May-Grünwald-Giemsa stain. Bone marrow aspirate smear:
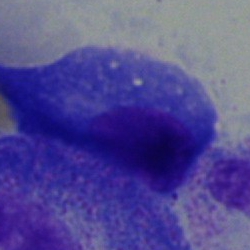 Morphological class = plasma cell.